May-Grünwald-Giemsa stain; bone marrow aspirate smear; single-cell crop
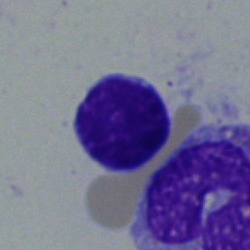
Morphology consistent with a lymphocyte.